Bone marrow smear:
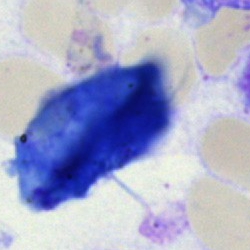This is an artifact.